250×250 px. Bone marrow smear. May-Grünwald-Giemsa stain:
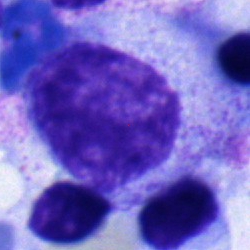

Q: What is shown here?
A: A myelocyte.